Bone marrow aspirate smear — 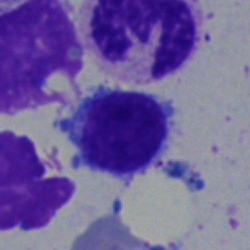

Morphological class — lymphocyte.